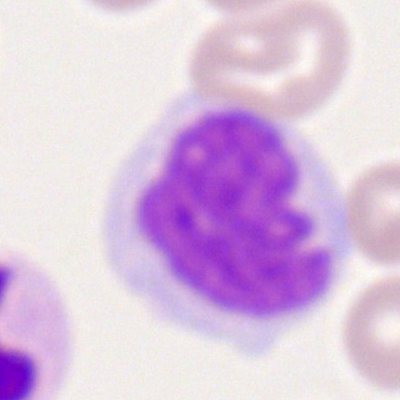 Classification = monocyte.